Bone marrow smear:
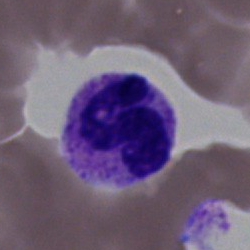

Impression → polymorphonuclear neutrophil.